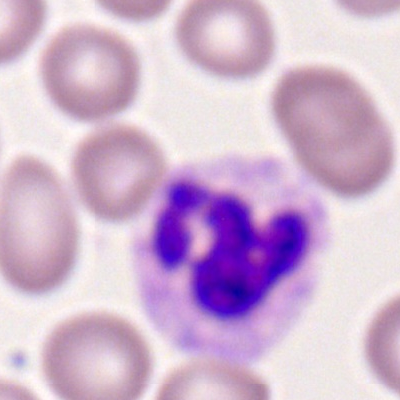 Specimen: peripheral blood film.
Classification: polymorphonuclear neutrophil.
Lineage: myeloid.